Single-cell crop. Bone marrow smear — 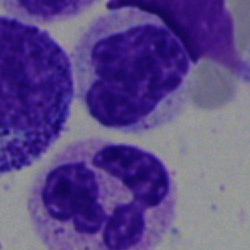
Cell: neutrophil (segmented).